Peripheral blood film:
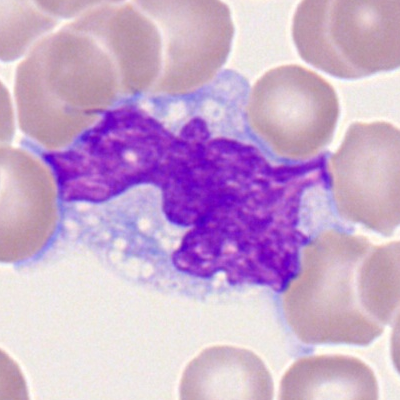 Q: What type of cell is this?
A: This is a monocyte.